Bone marrow smear; brightfield, 40× oil-immersion objective; image size 250×250.
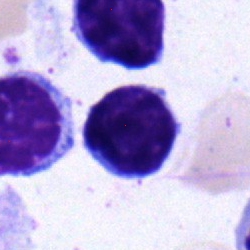
Specimen: bone marrow smear.
Cell: lymphocyte.